Bone marrow aspirate smear: 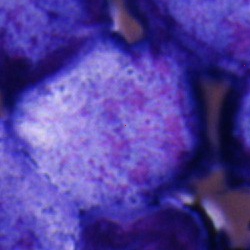
The cell shown is a blast.